May-Grünwald-Giemsa/Pappenheim stain; cropped around one cell; bone marrow aspirate smear: 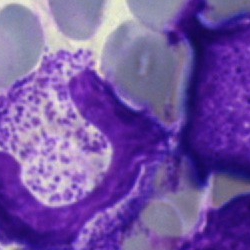
Cell: polymorphonuclear neutrophil.